Bone marrow aspirate smear:
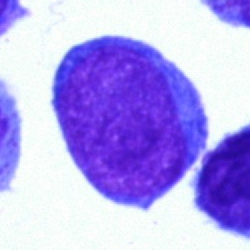Showing a blast cell.